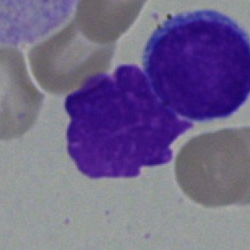Specimen: bone marrow smear.
Morphological class: lymphocyte.
Lineage: lymphoid.